Bone marrow aspirate smear. Brightfield microscopy, 40× oil immersion: 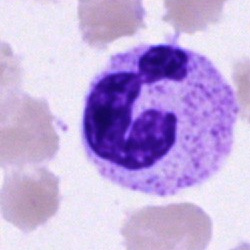Cell at the center identified as a neutrophil (segmented).